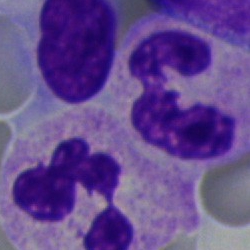

Impression → neutrophil (segmented).